Bone marrow smear; 40× objective, oil immersion.
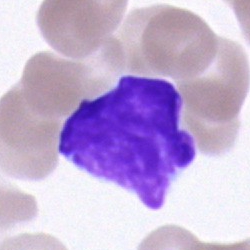
Q: What is shown here?
A: An artefact.